250×250. Bone marrow smear: 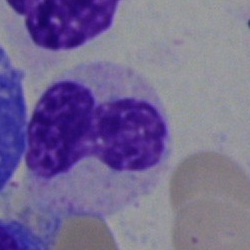Cell = band neutrophil.